Bone marrow smear: 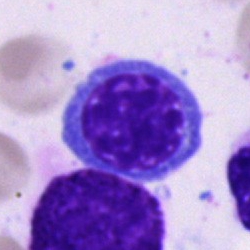 Specimen: bone marrow aspirate smear.
Cell: normoblast.
Lineage: erythroid.